Bone marrow aspirate smear — 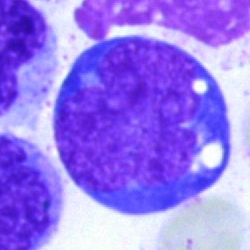
Morphology — pronormoblast.